Bone marrow aspirate smear
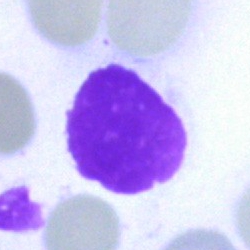 Q: What is shown here?
A: This is an artefact.